Bone marrow aspirate smear · field centered on one cell.
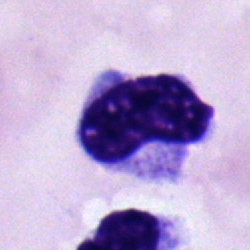 Morphology → metamyelocyte.